Bone marrow aspirate smear.
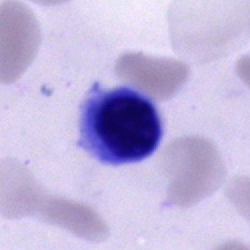
The morphological class is unidentifiable cell.